Bone marrow smear: 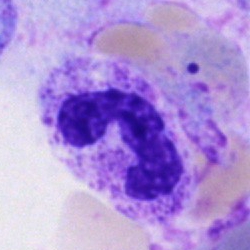

Polymorphonuclear neutrophil.